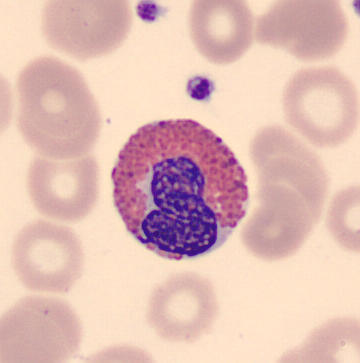
Specimen: peripheral blood smear.
Cell type: eosinophil.
Lineage: myeloid.